Peripheral blood smear.
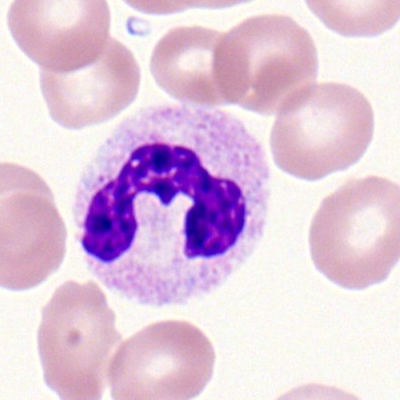 Cell — polymorphonuclear neutrophil.